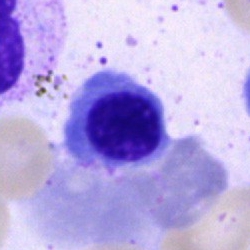Cell type = nucleated red cell.